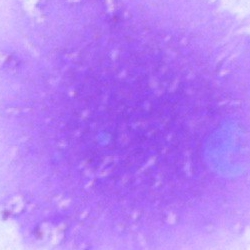
Classification — artefact.